Bone marrow aspirate smear; cell of interest centered in the field; MGG-stained.
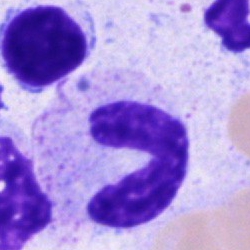
Q: What cell is this?
A: This is a band neutrophil.